Bone marrow aspirate smear: 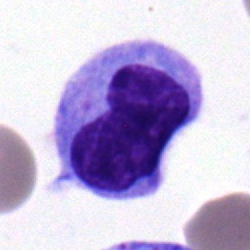 Cell at the center identified as a lymphocyte.